100× oil immersion, 14.14 px/µm · peripheral blood smear: 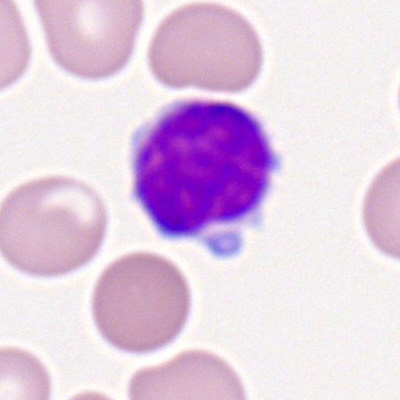 Cell at the center identified as a lymphocyte.